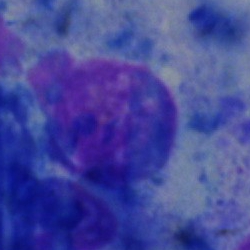

Specimen: bone marrow smear.
Classification: plasmacyte.
Lineage: lymphoid.